Bone marrow smear. MGG-stained
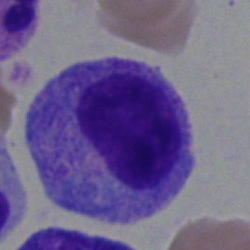 The cell shown is a myelocyte.